Peripheral blood film: 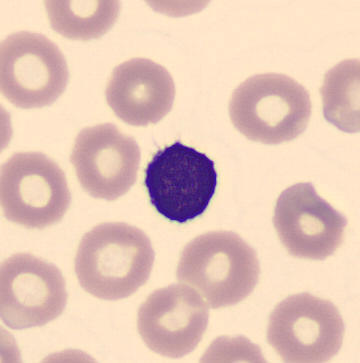Morphology → lymphocyte.